Bone marrow smear: 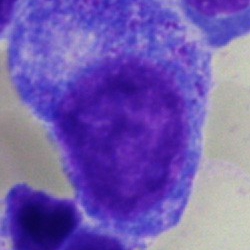

Cell — promyelocyte.